Bone marrow smear — 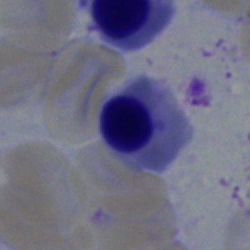

This is an erythroblast.